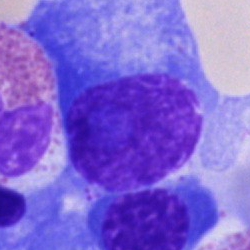 Q: Identify the cell.
A: It is a plasmacyte.